Bone marrow smear
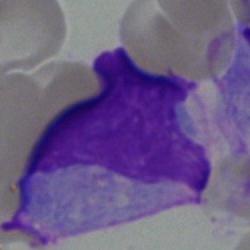 Q: What type of cell is this?
A: This is a monocyte.